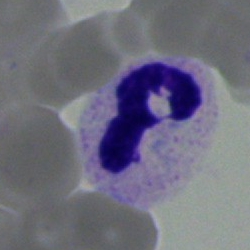
Segmented neutrophil.